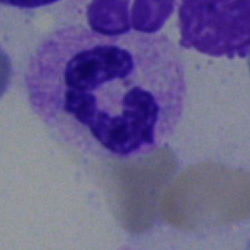 Single-cell crop from a bone marrow smear: neutrophil (segmented).